Field centered on one cell · bone marrow aspirate smear.
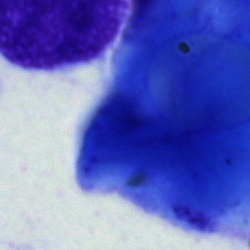

This is an artefact.